Bone marrow smear — 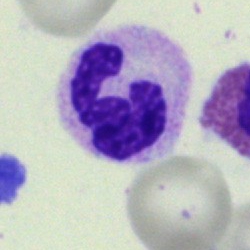

Q: What cell is this?
A: This is a segmented neutrophil.